Image size 250×250. Bone marrow aspirate smear.
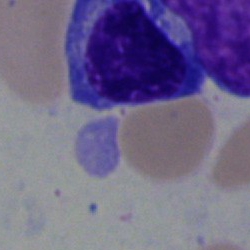A plasmacyte.